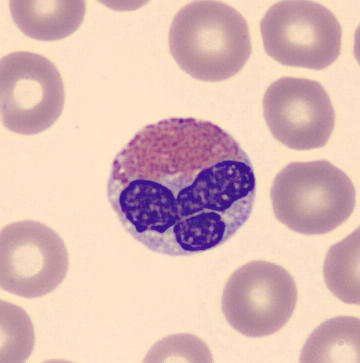
Acquisition: Peripheral blood smear. This is an eosinophilic granulocyte.